Bone marrow aspirate smear. May-Grünwald-Giemsa stain. 40× objective, oil immersion
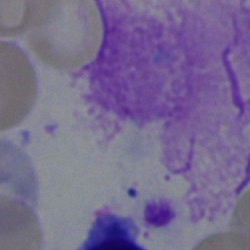

Morphological class = artefact.